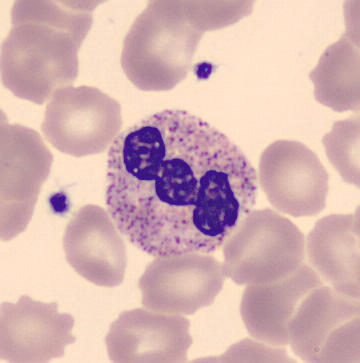

Classification = neutrophil (segmented).
Peripheral blood film.